Bone marrow smear — 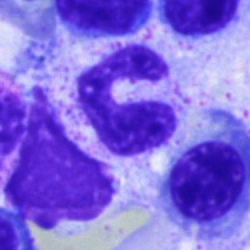

Morphology consistent with a neutrophil (segmented).